Bone marrow smear — 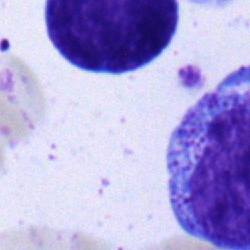 {"cell_type": "lymphocyte"}